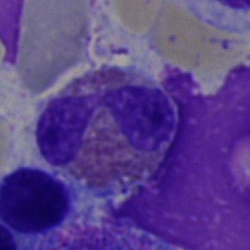
Impression — eosinophil.